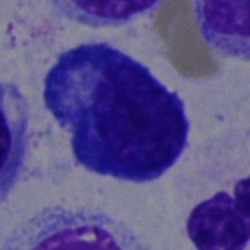

Morphological class = plasmacyte.